Bone marrow smear. Image size 250×250.
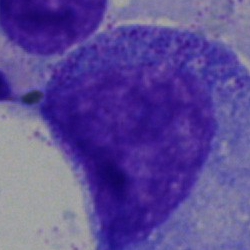

The cell shown is a promyelocyte.